Bone marrow smear — 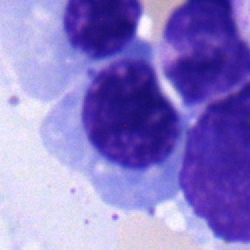

Cell = erythroblast.